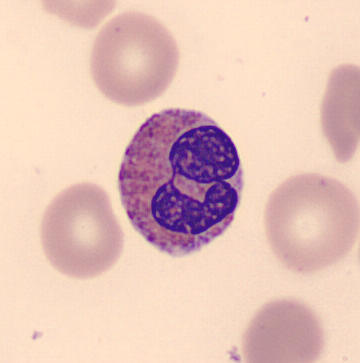 Acquisition: Peripheral blood film. Morphological class: eosinophilic granulocyte.